250×250 · bone marrow aspirate smear
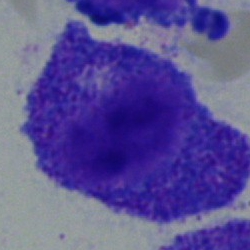Specimen: bone marrow aspirate smear.
Classification: promyelocyte.
Lineage: myeloid.